250×250 px. Bone marrow smear. Brightfield, 40× oil-immersion objective.
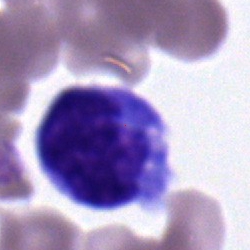The cell shown is a monocyte.